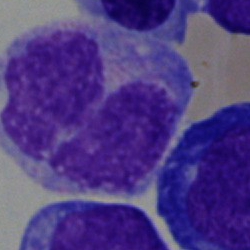 Classification — artifact.